Bone marrow aspirate smear:
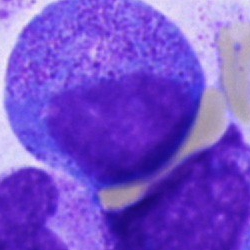 Q: Identify the cell.
A: This is a progranulocyte.